May-Grünwald-Giemsa stain · bone marrow aspirate smear · 250×250 px:
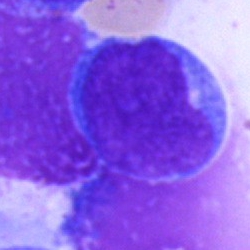

Specimen: bone marrow aspirate smear.
Morphological class: blast.